Bone marrow smear.
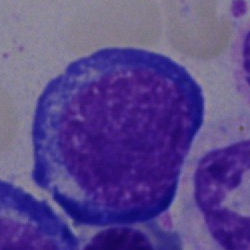

Impression — proerythroblast.